Bone marrow smear; 40× oil immersion.
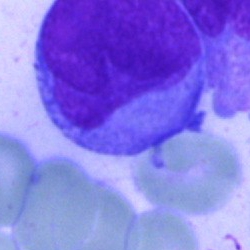 Cell — blast cell.